Bone marrow aspirate smear: 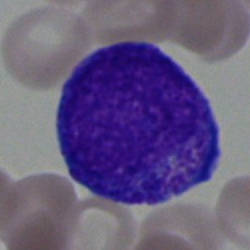
Cell type — promyelocyte.